Bone marrow aspirate smear: 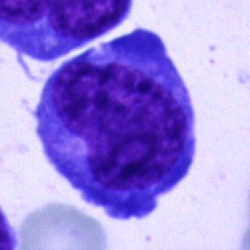 Cell = blast cell.